Bone marrow smear
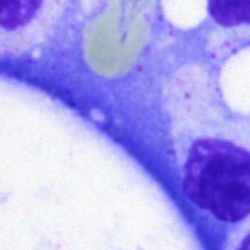{"cell_type": "artifact"}